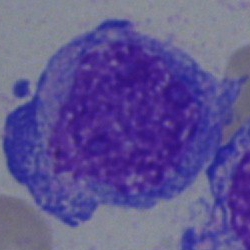Morphology → blast cell.